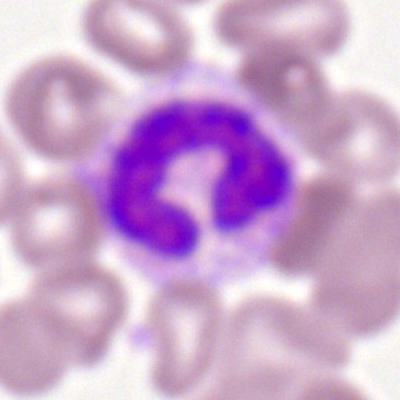
A band-form neutrophil.